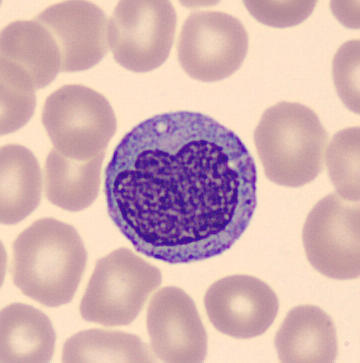
Specimen: peripheral blood film.
Morphological class: monocyte.

MGG-stained; cropped around one cell.